Peripheral blood film: 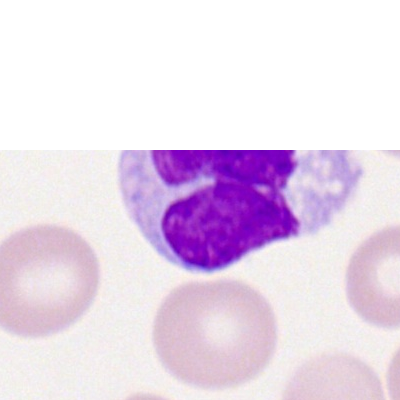

Morphology → monocyte.